Bone marrow aspirate smear. Single-cell crop. Brightfield, 40× oil-immersion objective — 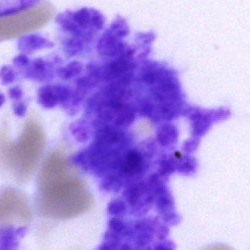
Showing an artefact.